MGG-stained · bone marrow aspirate smear.
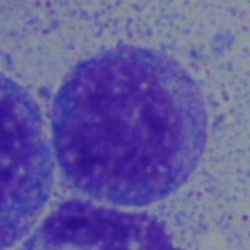
Cell at the center identified as a myelocyte.